Peripheral blood film. 400 by 400 pixels. 100× oil immersion, 14.14 px/µm:
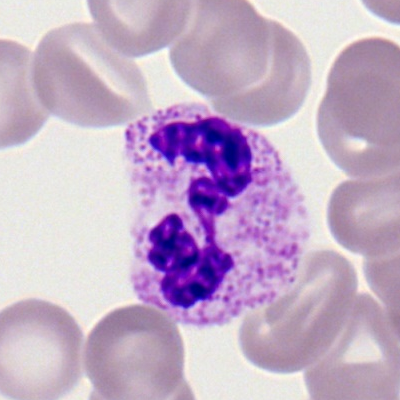

{"cell_type": "segmented neutrophil", "lineage": "myeloid"}